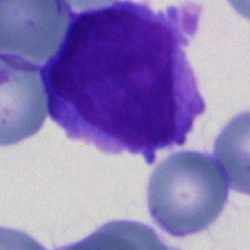
This is a blast.